Cell of interest centered in the field · 250×250 px · bone marrow aspirate smear
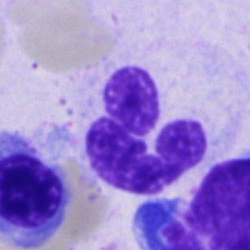

Morphology — segmented neutrophil.